Bone marrow smear: 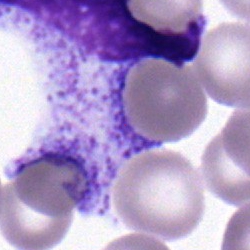
Classification — myelocyte.